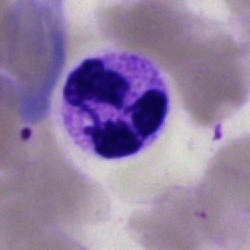 {"cell_type": "segmented neutrophil"}